Peripheral blood film; 100× oil immersion, 14.14 px/µm: 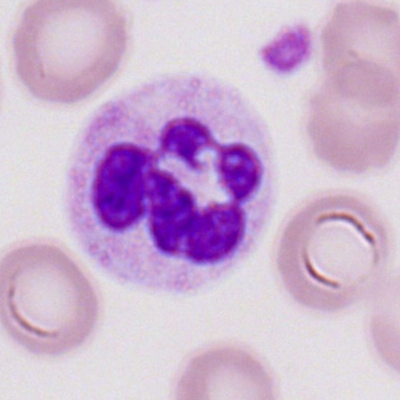
Impression — segmented neutrophil.